Brightfield microscopy, 40× oil immersion · bone marrow aspirate smear.
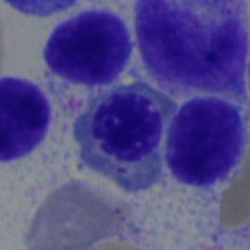
The cell shown is a normoblast.